Bone marrow smear — 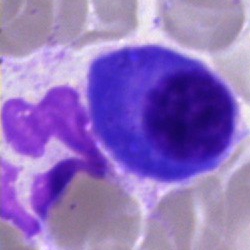

This is a plasmacyte.